250×250; single-cell crop; bone marrow aspirate smear — 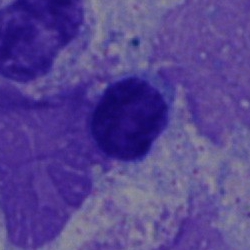

A lymphocyte.